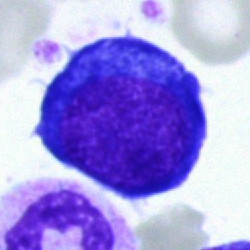{"cell_type": "nucleated red cell", "lineage": "erythroid"}